Bone marrow aspirate smear
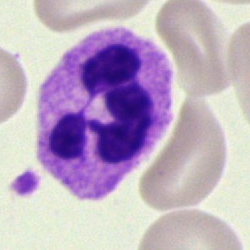 Q: What is shown here?
A: Polymorphonuclear neutrophil.